Cropped around one cell. Bone marrow smear
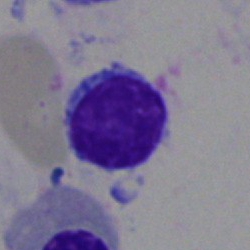

The cell shown is a lymphocyte.